Bone marrow smear. Cell of interest centered in the field. Brightfield, 40× oil-immersion objective:
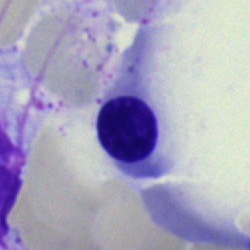

The morphological class is nucleated red cell.